Bone marrow aspirate smear; field centered on one cell.
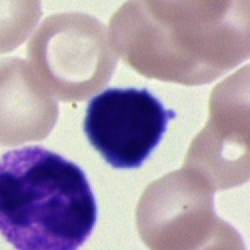

Specimen: bone marrow aspirate smear.
Morphological class: artefact.